M8 digital microscope (Precipoint), 100× oil immersion. Peripheral blood smear: 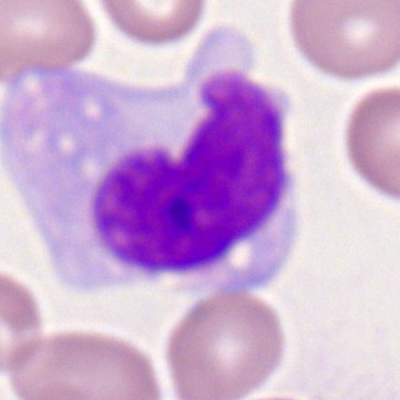
The cell is monocyte.